Bone marrow aspirate smear:
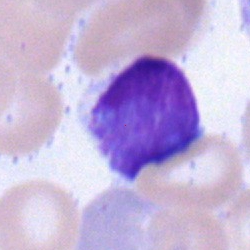

Morphological class = lymphocyte.